Bone marrow smear.
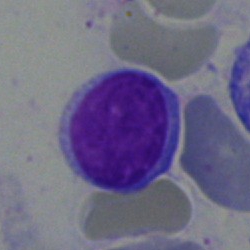
Lymphocyte.